Bone marrow smear; May-Grünwald-Giemsa stain; 250×250 px
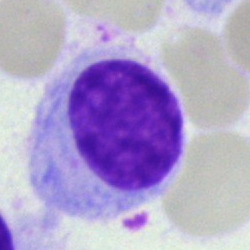

Morphology consistent with a hairy cell.